Bone marrow smear: 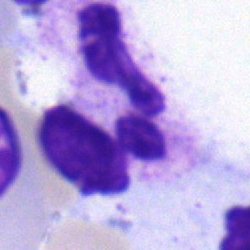 Q: What is the morphological classification of this cell?
A: It is a polymorphonuclear neutrophil.